Peripheral blood film
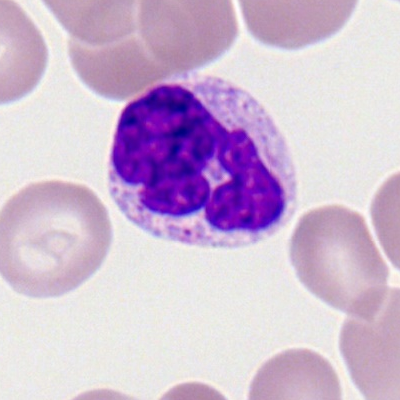

Cell — segmented neutrophil.